Bone marrow smear: 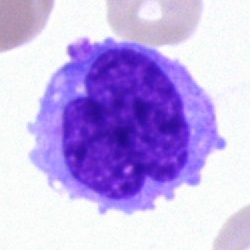
Morphology consistent with a monocyte.